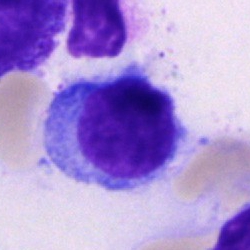 A lymphocyte.